Bone marrow smear:
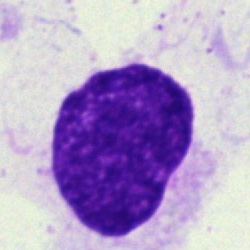Morphology consistent with an artefact.